250×250 px; bone marrow smear; cropped around one cell — 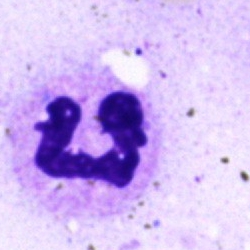
Q: What cell is this?
A: It is a neutrophil (segmented).